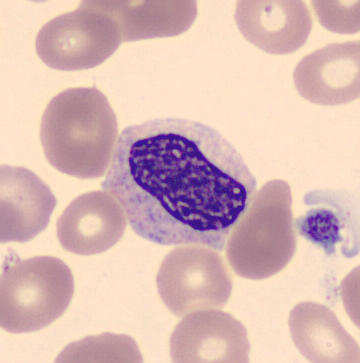 Metamyelocyte.

Peripheral blood smear.